Bone marrow smear:
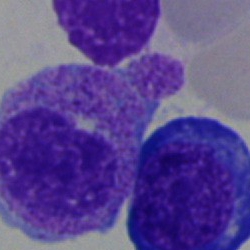

{"cell_type": "eosinophilic granulocyte", "lineage": "myeloid"}